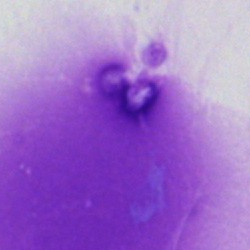 Single-cell crop from a bone marrow smear: artefact.